40× oil immersion · bone marrow smear — 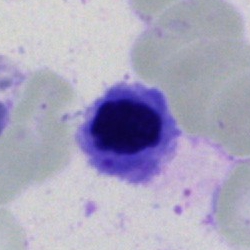 Cell type — erythroblast.